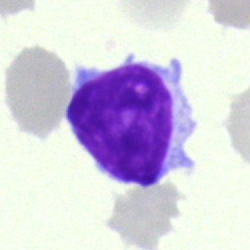 Morphology → lymphocyte.